Bone marrow smear:
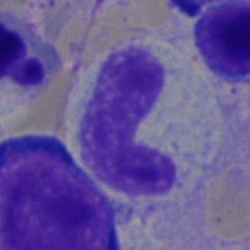 Q: What cell is this?
A: This is a band-form neutrophil.